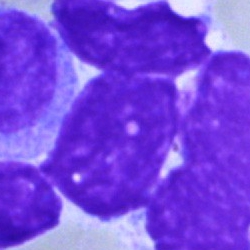
Impression → artifact.